Brightfield, 40× oil-immersion objective. Bone marrow aspirate smear
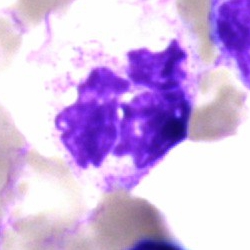

Classification = segmented neutrophil.